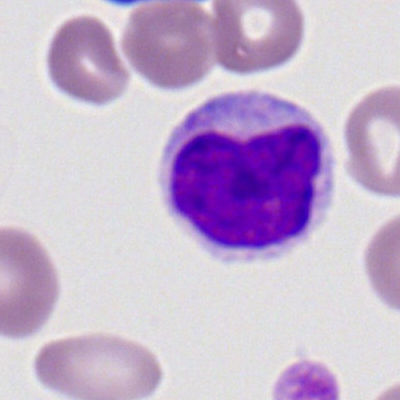 Cell type: lymphocyte.